Bone marrow aspirate smear: 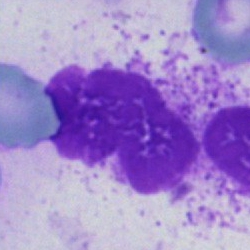 Q: What is shown here?
A: An artifact.